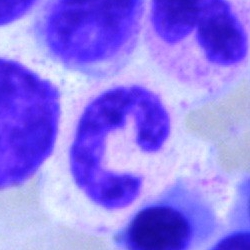

Classification — segmented neutrophil.